Bone marrow aspirate smear
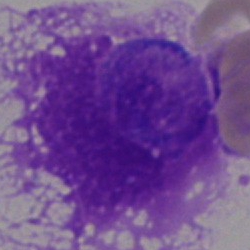
Q: What is shown here?
A: This is an artifact.